Cropped around one cell; bone marrow aspirate smear — 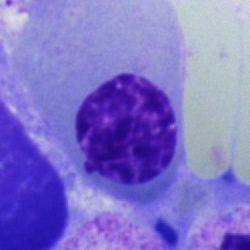Q: Identify the cell.
A: This is an erythroblast.